Cropped around one cell; bone marrow smear:
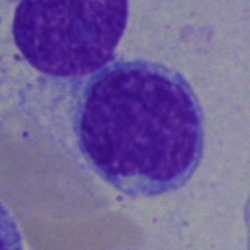

The cell shown is a lymphocyte.